Bone marrow smear — 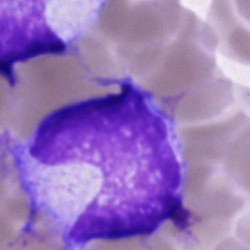An artefact.